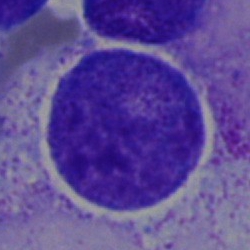The cell is progranulocyte.